Image size 250×250 · bone marrow smear: 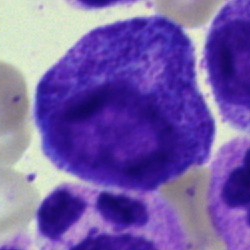 Specimen: bone marrow smear.
Classification: progranulocyte.